May-Grünwald-Giemsa/Pappenheim stain · image size 250×250 · bone marrow smear — 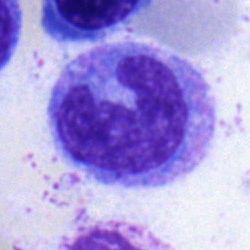 Classification: monocyte.